Bone marrow aspirate smear — 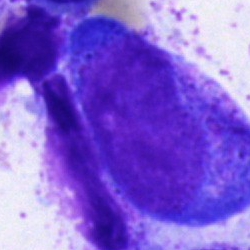 Showing a progranulocyte.